Bone marrow aspirate smear:
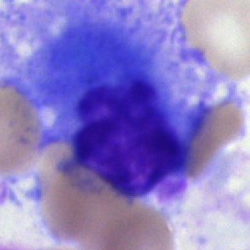Q: What is shown here?
A: Artifact.